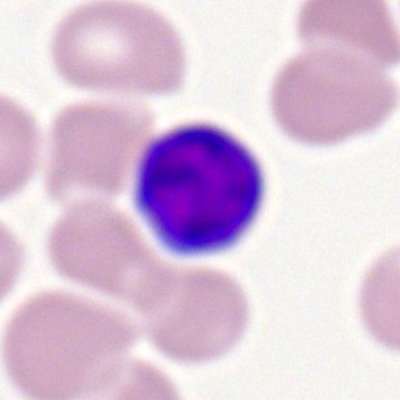 Peripheral blood smear showing a lymphocyte.